Image size 250×250. Bone marrow aspirate smear: 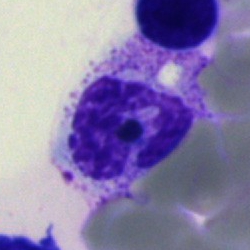
Cell at the center identified as a polymorphonuclear neutrophil.